Bone marrow smear:
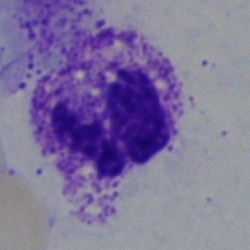A neutrophil (segmented).